Bone marrow aspirate smear. Brightfield microscopy, 40× oil immersion — 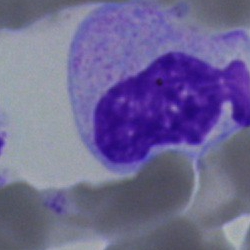Morphological class — metamyelocyte.